Peripheral blood smear
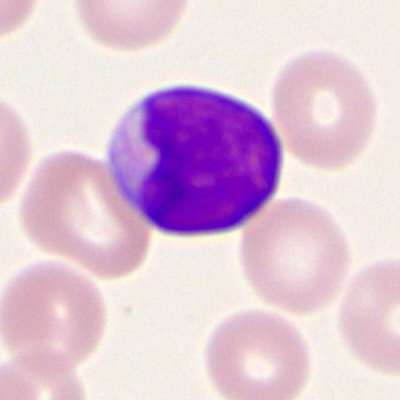The cell shown is a myeloblast.